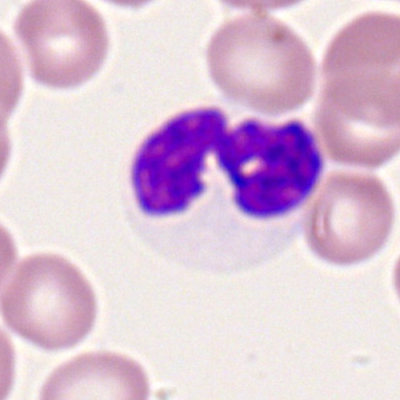Specimen: peripheral blood smear.
Classification: segmented neutrophil.